Bone marrow smear · cell of interest centered in the field: 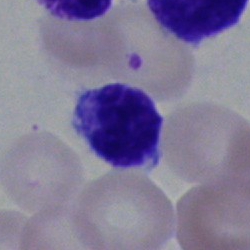

Q: What is shown here?
A: This is a lymphocyte.